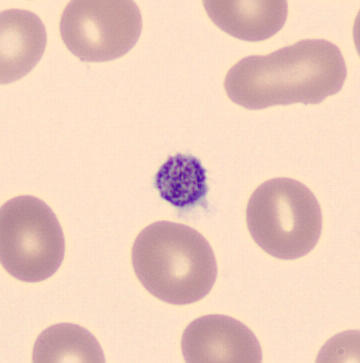 Preparation: Peripheral blood smear; 360×363.

Q: What is this?
A: It is a platelet (thrombocyte).